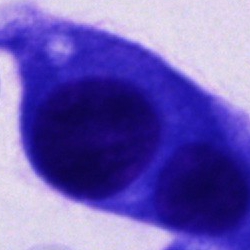

Single-cell crop from a bone marrow smear: other cell type.